Bone marrow aspirate smear; MGG-stained; brightfield microscopy, 40× oil immersion: 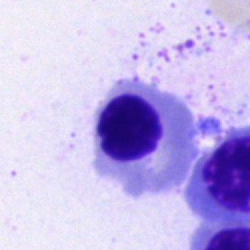
An erythroblast.